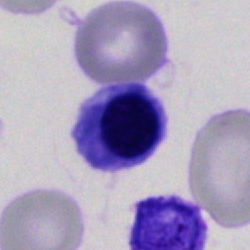 Single-cell crop from a bone marrow smear: erythroblast.